Bone marrow smear.
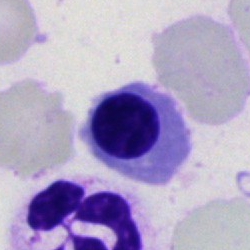

Specimen: bone marrow smear.
Cell: normoblast.